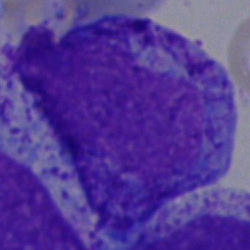The cell shown is a progranulocyte.